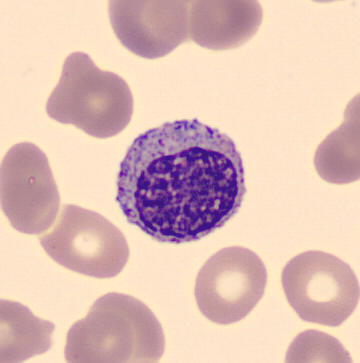A myelocyte on a peripheral blood smear.